Bone marrow aspirate smear.
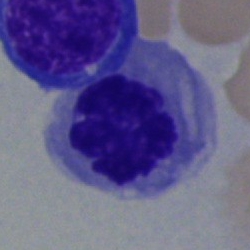
Morphological class = erythroblast.